Bone marrow smear; brightfield, 40× oil-immersion objective:
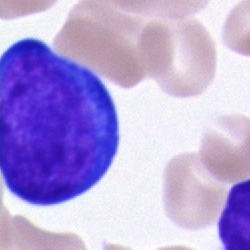
Classification — proerythroblast.